Bone marrow smear · 250×250 · MGG-stained: 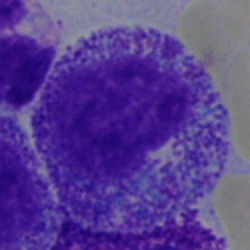 Cell at the center identified as a myelocyte.